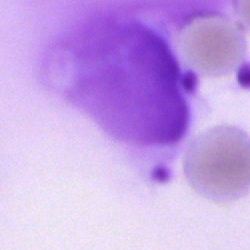
Classification — artefact.